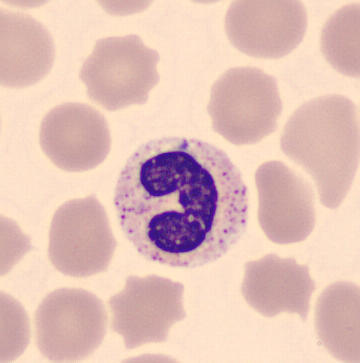{"cell_type": "stab cell"} Image: Peripheral blood film. 360 by 363 pixels. May-Grünwald-Giemsa-stained.